Bone marrow smear: 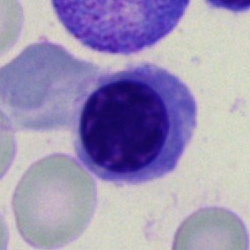Specimen: bone marrow aspirate smear.
Morphological class: nucleated red cell.
Lineage: erythroid.